Bone marrow aspirate smear
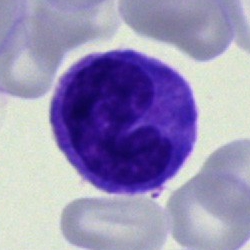Q: Identify the cell.
A: Monocyte.